Bone marrow aspirate smear:
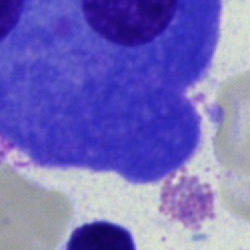
Q: What is the morphological classification of this cell?
A: It is a plasma cell.